Peripheral blood film
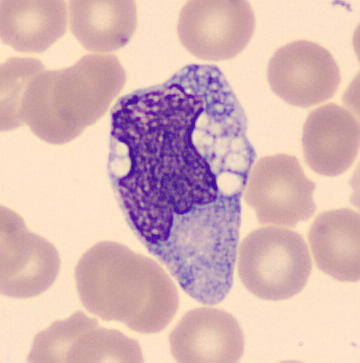This is a monocyte.